Bone marrow smear: 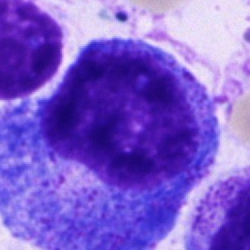Classification = promyelocyte.